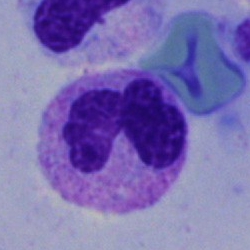 {"cell_type": "segmented neutrophil", "lineage": "myeloid"}